Bone marrow smear:
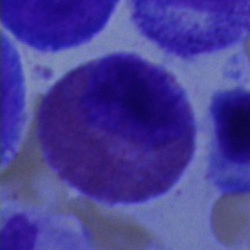

Specimen: bone marrow smear.
Cell: eosinophilic granulocyte.
Lineage: myeloid.